40× objective, oil immersion; bone marrow smear: 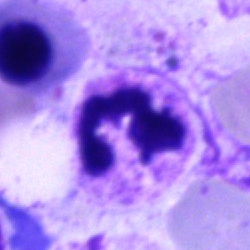Q: What type of cell is this?
A: This is a polymorphonuclear neutrophil.